Single-cell crop. May-Grünwald-Giemsa/Pappenheim stain. Bone marrow aspirate smear
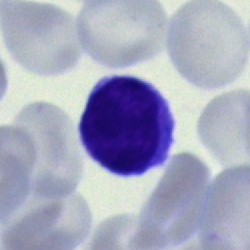
The cell is lymphocyte.